Peripheral blood film
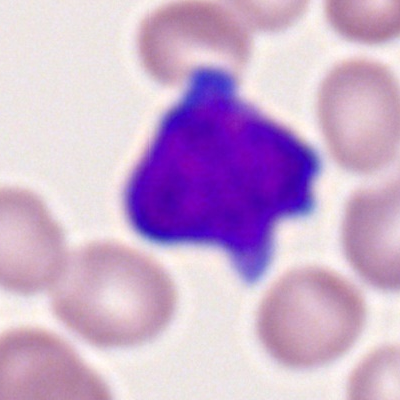

{"cell_type": "myeloblast", "lineage": "myeloid"}